MGG-stained · bone marrow smear · brightfield microscopy, 40× oil immersion
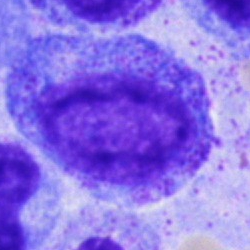
Impression — promyelocyte.